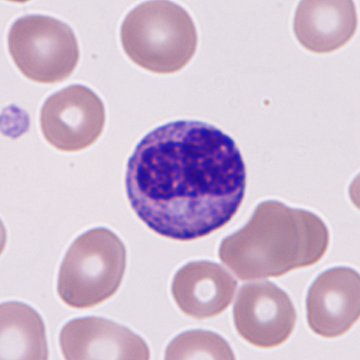Specimen: peripheral blood film.
Morphological class: immature granulocyte (promyelocyte, myelocyte or metamyelocyte).